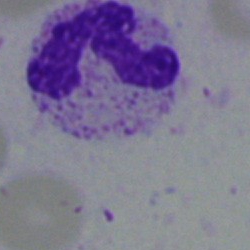The classification is neutrophil (segmented).